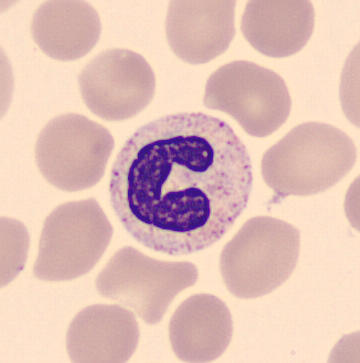 Specimen: peripheral blood smear.
Morphological class: band neutrophil.
Lineage: myeloid.